Peripheral blood film — 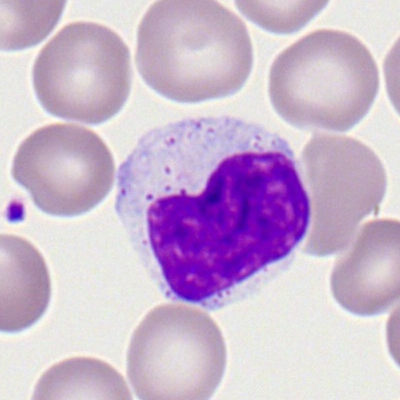Morphology consistent with a lymphocyte.